Peripheral blood film.
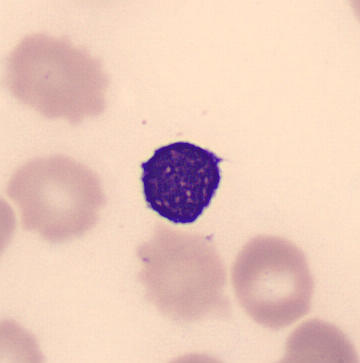

Morphology consistent with a lymphocyte.